Brightfield, 40× oil-immersion objective · bone marrow aspirate smear · field centered on one cell — 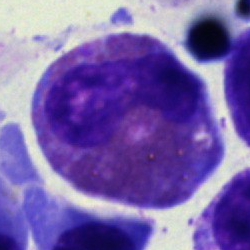

The cell is eosinophilic granulocyte.